May-Grünwald-Giemsa stain; image size 250×250; bone marrow aspirate smear:
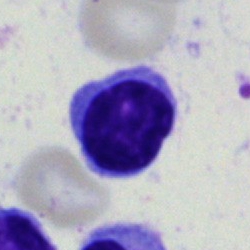Cell — lymphocyte.